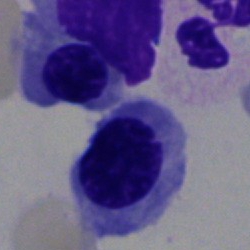
{"cell_type": "normoblast"}